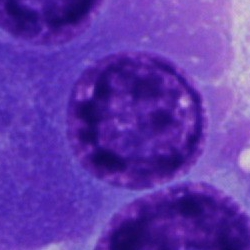
Morphological class: plasma cell.